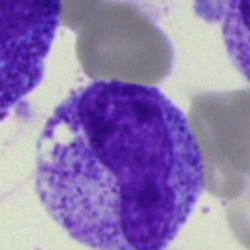{"cell_type": "artifact"}